Bone marrow smear.
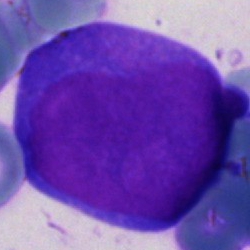Morphology → blast.